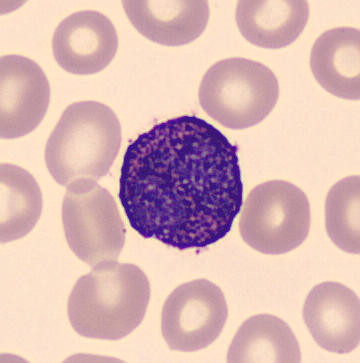

Acquisition: Peripheral blood film.

Q: What is the morphological classification of this cell?
A: This is a basophil.